Romanowsky-type stain. Peripheral blood film: 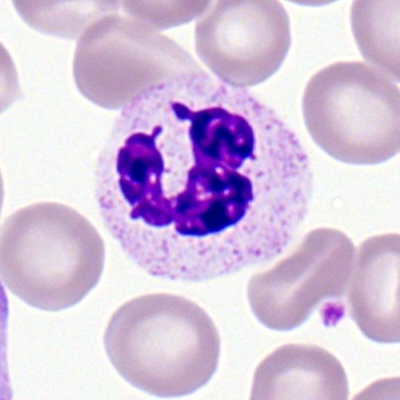 Cell type — neutrophil (segmented).